Bone marrow smear: 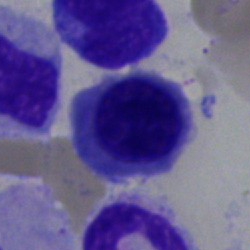A normoblast.